Bone marrow smear.
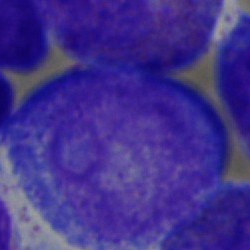Q: What is shown here?
A: It is a promyelocyte.